40× objective, oil immersion; cropped around one cell; bone marrow smear — 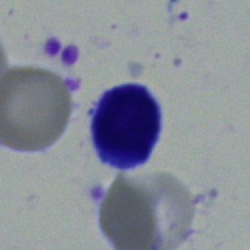 Q: What type of cell is this?
A: A lymphocyte.